250×250; bone marrow smear; May-Grünwald-Giemsa stain.
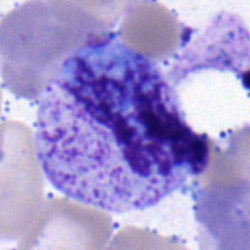
Cell: myelocyte.